100× oil immersion, 14.14 px/µm. Peripheral blood film
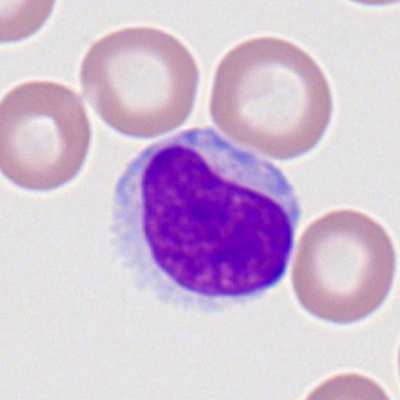 Morphological class = lymphocyte.